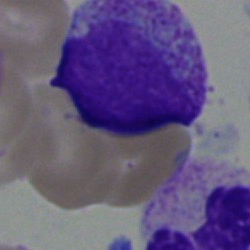
Morphology consistent with a myelocyte.